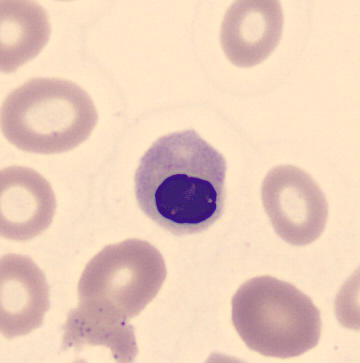
Image: 360×363 px. Peripheral blood smear. Automated cell imaging (CellaVision DM96). Cell at the center identified as an erythroblast.